Brightfield microscopy, 40× oil immersion · bone marrow aspirate smear:
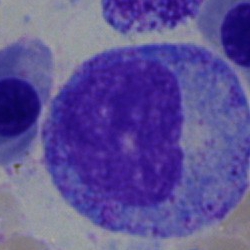The cell type is promyelocyte.